Single-cell crop · bone marrow smear · brightfield, 40× oil-immersion objective:
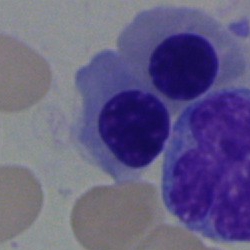 Specimen: bone marrow smear.
Cell type: nucleated red blood cell.
Lineage: erythroid.